Cropped around one cell · bone marrow aspirate smear:
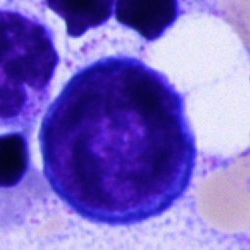

Morphological class: proerythroblast.